Peripheral blood film: 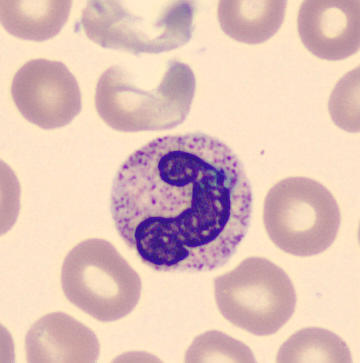Specimen: peripheral blood film.
Morphological class: neutrophil (segmented).
Lineage: myeloid.